Bone marrow aspirate smear; 250 by 250 pixels: 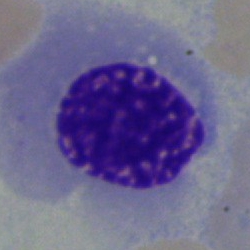

This is a nucleated red cell.